Cell of interest centered in the field. Bone marrow aspirate smear: 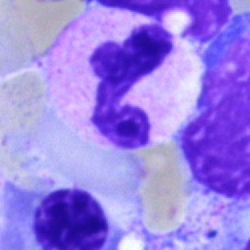Cell = polymorphonuclear neutrophil.